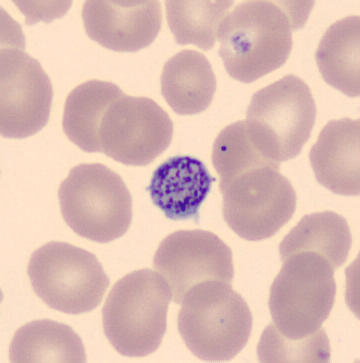 The cell type is thrombocyte. Image: Peripheral blood smear.